Cell of interest centered in the field · bone marrow aspirate smear — 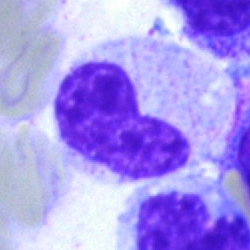 {"cell_type": "stab cell"}